Peripheral blood film; Romanowsky stain; cropped around one cell: 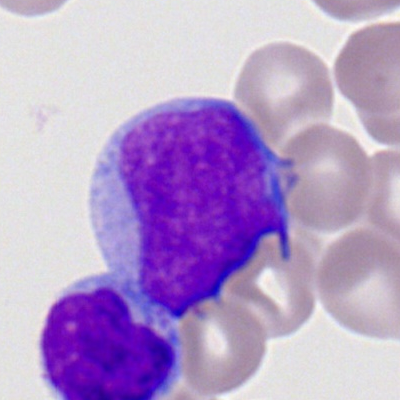

Cell = myeloblast.